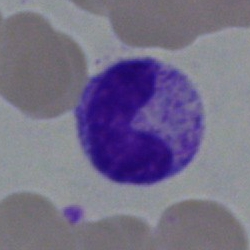Specimen: bone marrow smear.
Classification: neutrophil (band).